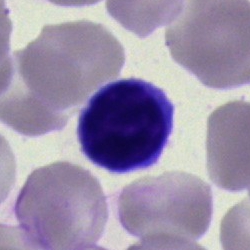 Cell type = lymphocyte.